Bone marrow smear.
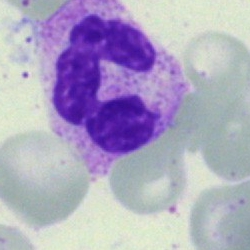Q: What is shown here?
A: Polymorphonuclear neutrophil.